Bone marrow smear — 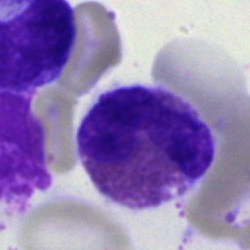Morphology — eosinophilic granulocyte.